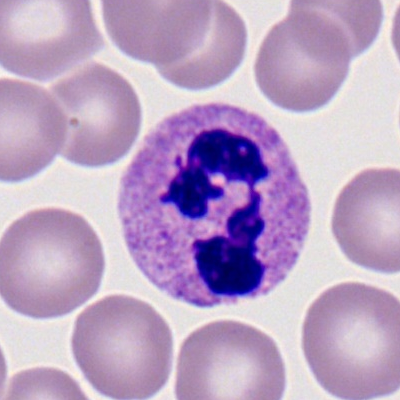

Specimen: peripheral blood film.
Classification: segmented neutrophil.
Lineage: myeloid.